Bone marrow aspirate smear; cell of interest centered in the field
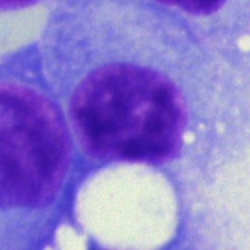Q: Which cell type is shown here?
A: It is a nucleated red cell.